Bone marrow aspirate smear:
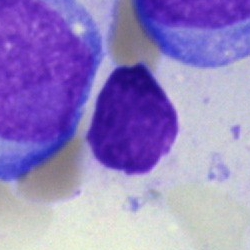

Cell type: lymphocyte.